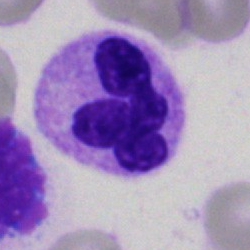 Polymorphonuclear neutrophil.